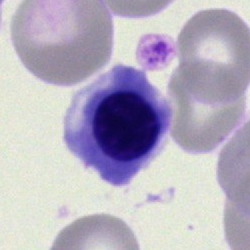

The cell shown is an erythroblast.